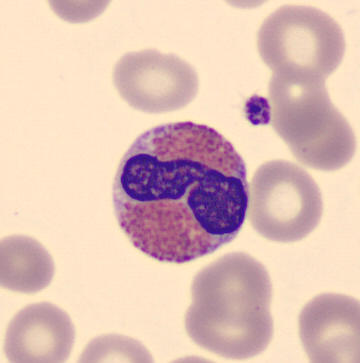 From a peripheral blood smear: an eosinophil.